Field centered on one cell; bone marrow smear; May-Grünwald-Giemsa stain — 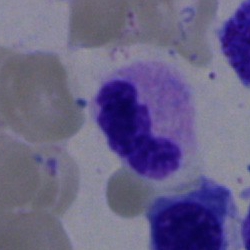Specimen: bone marrow smear.
Cell: neutrophil (segmented).
Lineage: myeloid.